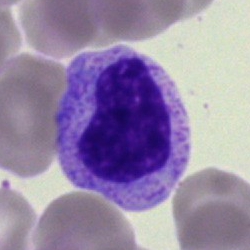
Cell type: metamyelocyte.